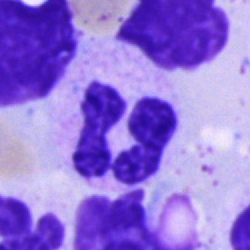Specimen: bone marrow aspirate smear.
Classification: polymorphonuclear neutrophil.